Peripheral blood smear.
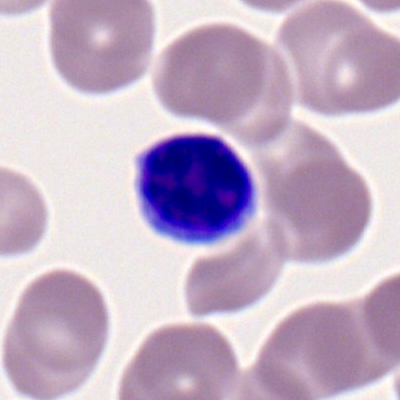 Q: What is shown here?
A: Typical lymphocyte.